MGG-stained. Bone marrow smear — 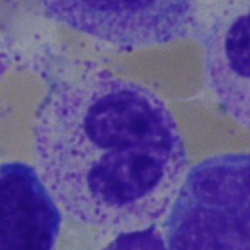A neutrophil (band).